40× objective, oil immersion; bone marrow smear — 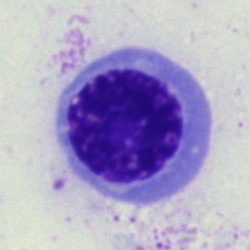 {"cell_type": "erythroblast", "lineage": "erythroid"}